Bone marrow smear
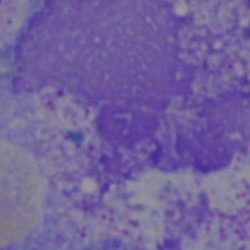Q: What is shown here?
A: Artefact.